Bone marrow smear; 250 by 250 pixels; single-cell crop
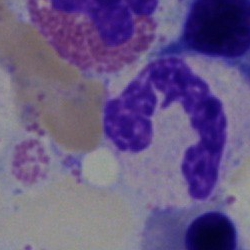Cell type = segmented neutrophil.